Bone marrow smear
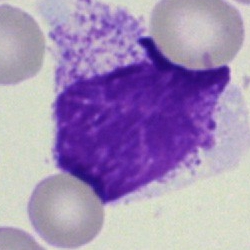

The morphological class is artefact.